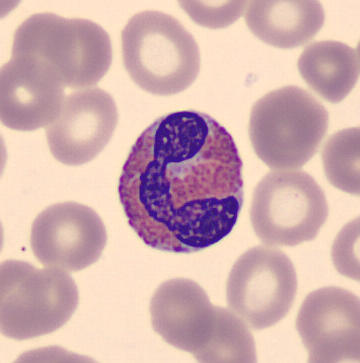
Cell — eosinophilic granulocyte.